Pappenheim-stained; cell of interest centered in the field; bone marrow aspirate smear:
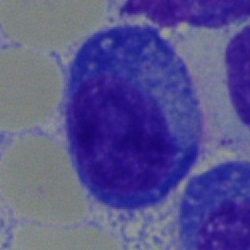

Cell at the center identified as a plasmacyte.